Field centered on one cell · bone marrow aspirate smear
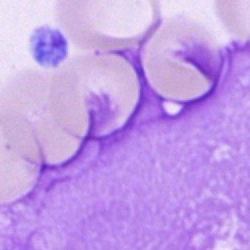 The cell shown is an artifact.